Bone marrow smear; 250×250 px.
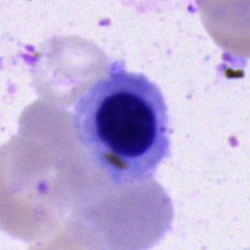 The cell shown is a normoblast.